40× oil immersion. Bone marrow smear
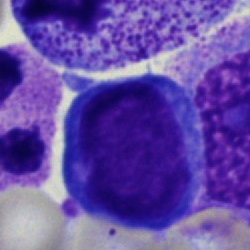

A pronormoblast.